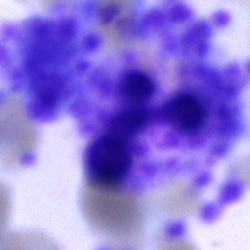 Cell type = artifact.